Bone marrow smear · cell of interest centered in the field · MGG-stained
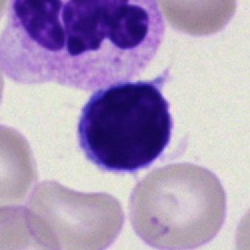The cell shown is a lymphocyte.